Bone marrow smear:
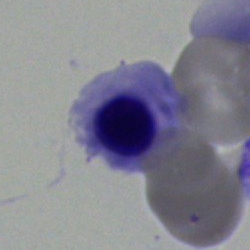

Cell type = erythroblast.